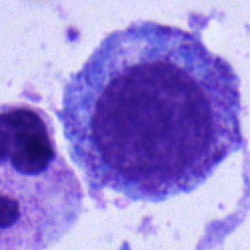 Q: What type of cell is this?
A: Progranulocyte.